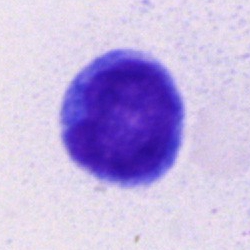Cell = monocyte.